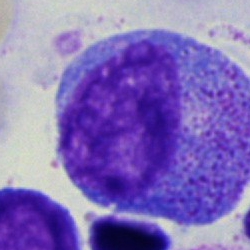 {"cell_type": "promyelocyte"}